Bone marrow smear · 250 by 250 pixels: 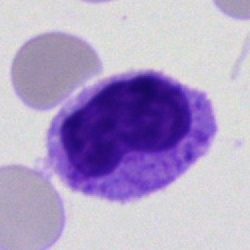 Classification: metamyelocyte.